Brightfield microscopy, 40× oil immersion. Bone marrow smear: 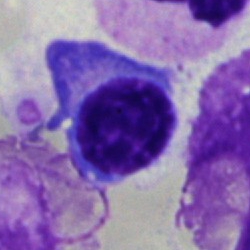 Specimen: bone marrow smear.
Morphological class: plasma cell.